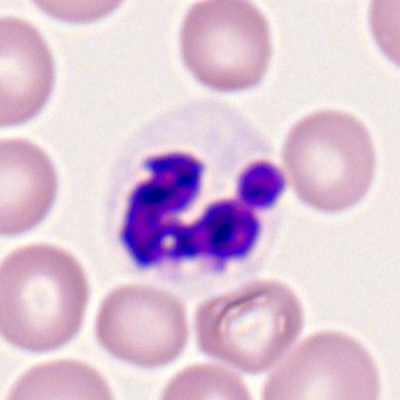 The cell is polymorphonuclear neutrophil.